Bone marrow aspirate smear
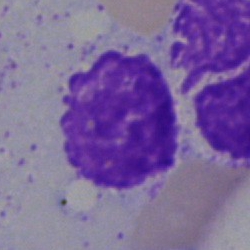 The classification is artifact.